Bone marrow aspirate smear; MGG-stained; 40× objective, oil immersion.
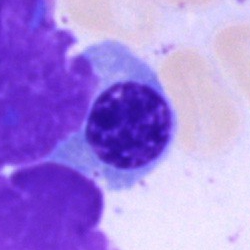Classification = normoblast.